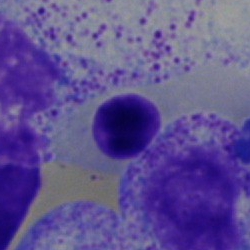 Morphology — normoblast.